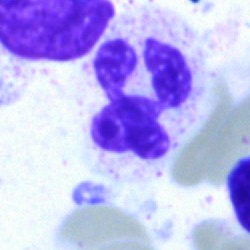 The cell shown is a neutrophil (segmented).